Bone marrow smear:
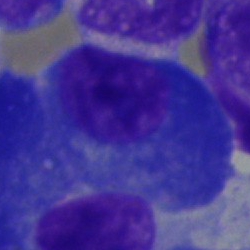 Cell = plasmacyte.